Bone marrow smear: 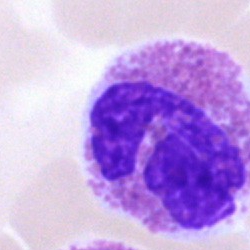The morphological class is eosinophil.